Bone marrow aspirate smear:
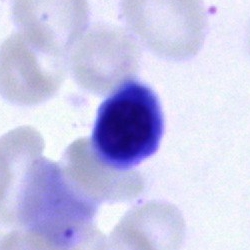 Morphology consistent with a normoblast.